250×250 px. Bone marrow aspirate smear:
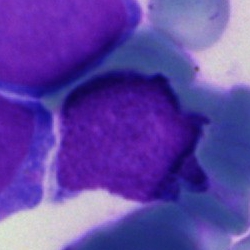 Cell — blast.